Bone marrow aspirate smear · May-Grünwald-Giemsa/Pappenheim stain.
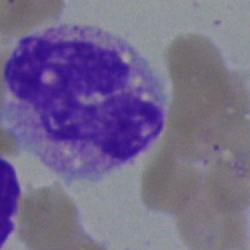 Q: What type of cell is this?
A: A neutrophil (band).